Cell of interest centered in the field. Bone marrow smear. 250×250: 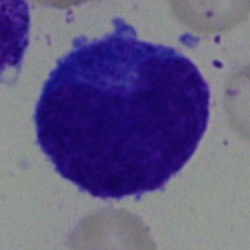
Q: Identify the cell.
A: Promyelocyte.